Bone marrow aspirate smear: 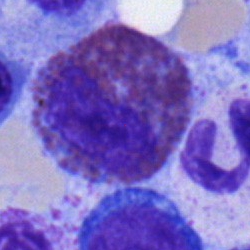

Specimen: bone marrow aspirate smear.
Cell type: eosinophil.